Bone marrow aspirate smear — 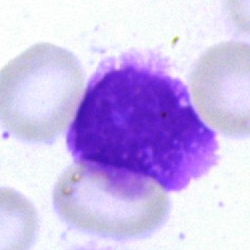

An artifact.